Romanowsky-stained · peripheral blood smear: 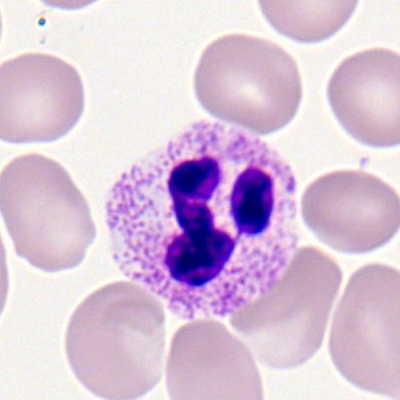

Cell type — polymorphonuclear neutrophil.